40× oil immersion. 250×250. Bone marrow smear:
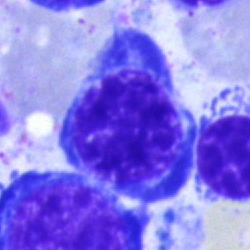
Specimen: bone marrow smear.
Classification: normoblast.